Peripheral blood smear
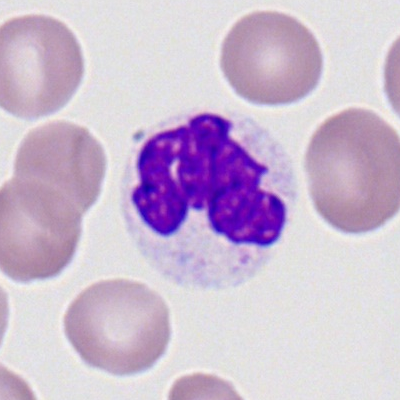
This is a neutrophil (segmented).